Bone marrow smear: 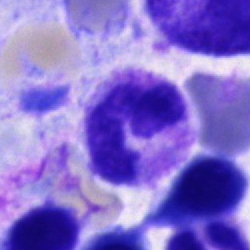 Specimen: bone marrow aspirate smear.
Classification: segmented neutrophil.
Lineage: myeloid.